Bone marrow aspirate smear · brightfield, 40× oil-immersion objective · Pappenheim-stained — 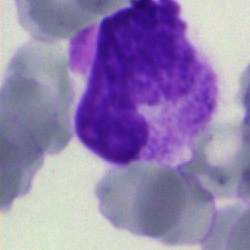

Morphological class: artifact.